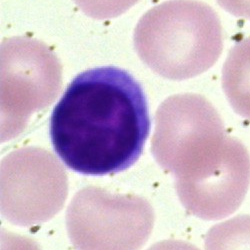

Impression → lymphocyte.